Bone marrow aspirate smear — 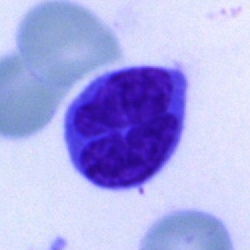
This is a lymphocyte.